Bone marrow smear. 250×250 px — 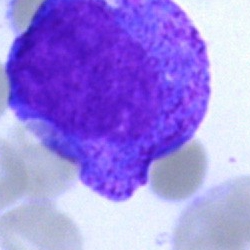A progranulocyte.